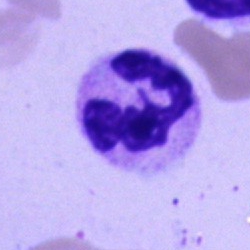 Classification — neutrophil (segmented).